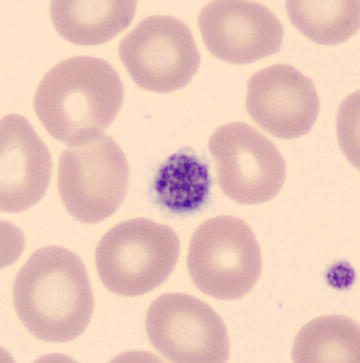Platelet.